Bone marrow aspirate smear:
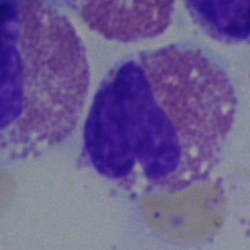
Q: Which cell type is shown here?
A: It is an eosinophil.